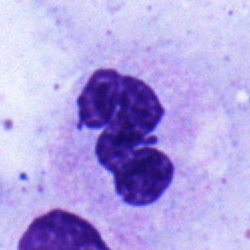 Specimen: bone marrow aspirate smear.
Cell type: polymorphonuclear neutrophil.
Lineage: myeloid.